Bone marrow aspirate smear; Pappenheim-stained: 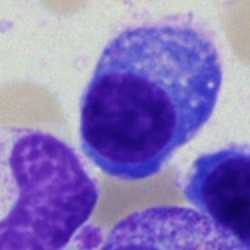

A plasma cell.